Bone marrow smear
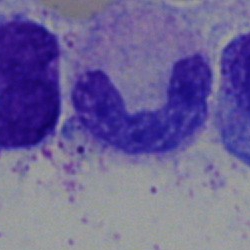 Polymorphonuclear neutrophil.